Bone marrow smear · 40× objective, oil immersion:
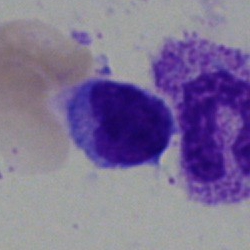

Morphology consistent with a lymphocyte.